Single-cell crop · peripheral blood smear: 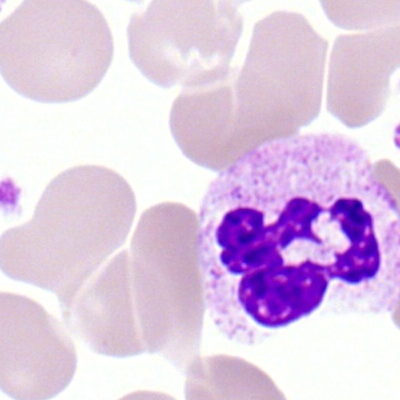
Cell: segmented neutrophil.